Bone marrow aspirate smear.
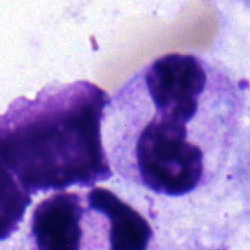

Q: Which cell type is shown here?
A: It is a segmented neutrophil.